Bone marrow smear.
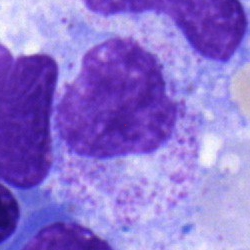

Cell = myelocyte.